Cropped around one cell. Bone marrow smear. 250×250
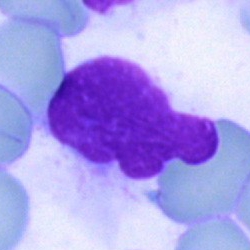 Cell at the center identified as an artifact.